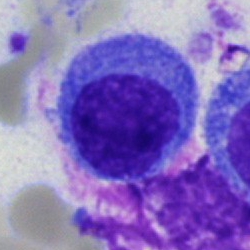Cell: blast.